Bone marrow aspirate smear:
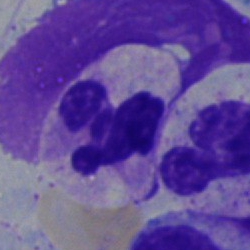Showing a segmented neutrophil.